Bone marrow aspirate smear · 250×250 · cropped around one cell:
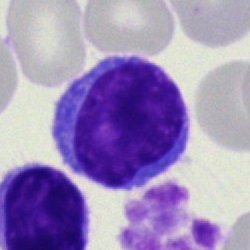
Morphology — lymphocyte.